250 by 250 pixels · bone marrow smear — 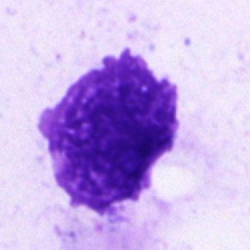 Cell type — artefact.